Bone marrow smear.
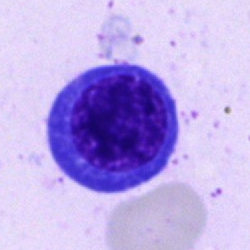 Cell at the center identified as an erythroblast.